250×250; bone marrow aspirate smear:
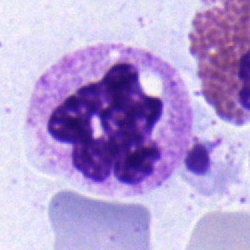
The cell is neutrophil (segmented).